Peripheral blood film. 100× oil immersion, 14.14 px/µm:
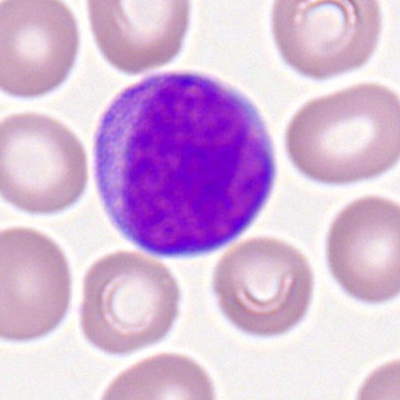

Morphology consistent with a myeloblast.